Bone marrow smear; May-Grünwald-Giemsa/Pappenheim stain.
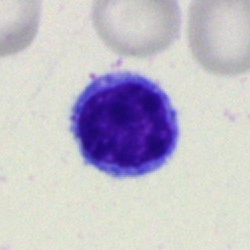 The cell shown is a lymphocyte.